Bone marrow aspirate smear
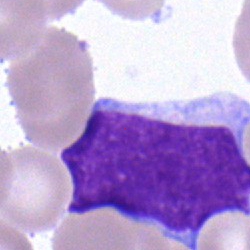 The cell shown is a blast.